Bone marrow smear
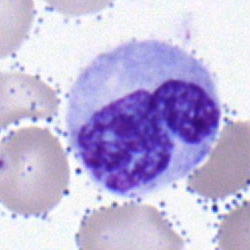
Impression → monocyte.